Peripheral blood smear: 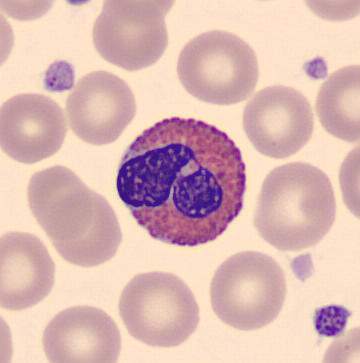 The cell shown is an eosinophil.